Bone marrow aspirate smear
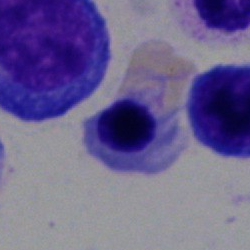Q: What cell is this?
A: This is a nucleated red cell.